Single-cell crop; bone marrow aspirate smear.
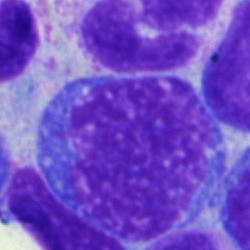
Morphological class: nucleated red blood cell.